Bone marrow smear: 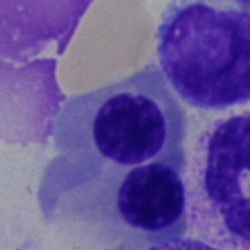
Q: What type of cell is this?
A: A nucleated red blood cell.